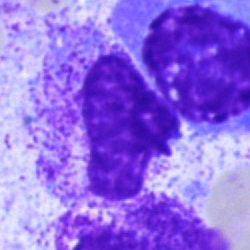

An artefact.